Bone marrow aspirate smear: 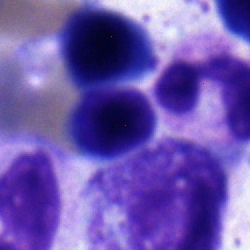 An erythroblast.